Bone marrow aspirate smear — 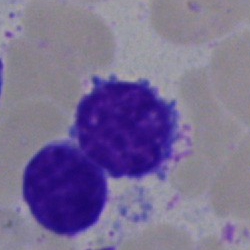

Specimen: bone marrow smear.
Cell type: lymphocyte.